Single-cell crop · bone marrow aspirate smear · brightfield microscopy, 40× oil immersion.
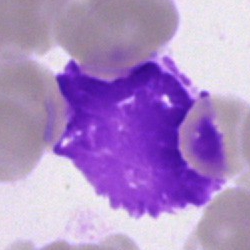

Showing an artefact.